Bone marrow smear. 40× oil immersion. 250×250:
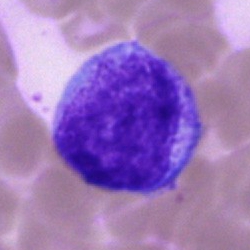Showing a promyelocyte.